Field centered on one cell · M8 digital microscope (Precipoint), 100× oil immersion · peripheral blood smear: 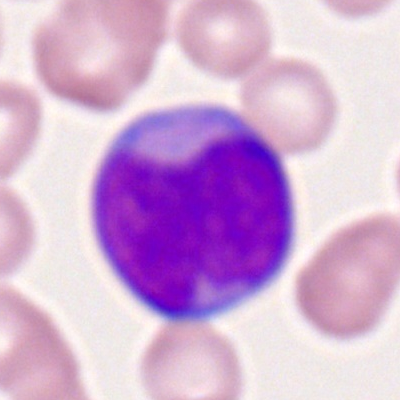
The cell is polymorphonuclear neutrophil.